Bone marrow smear. May-Grünwald-Giemsa stain. Field centered on one cell.
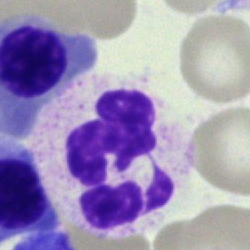

Morphological class: neutrophil (segmented).